Single-cell crop. Bone marrow smear.
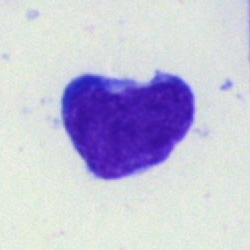
Q: What is shown here?
A: This is a blast.